Peripheral blood film — 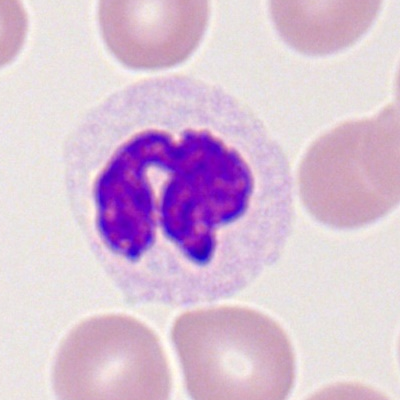The cell shown is a polymorphonuclear neutrophil.